Bone marrow aspirate smear; image size 250×250; May-Grünwald-Giemsa/Pappenheim stain: 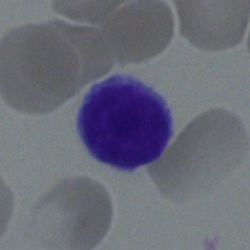

Showing a lymphocyte.